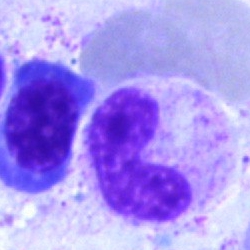 Morphology consistent with a band-form neutrophil.